Bone marrow aspirate smear — 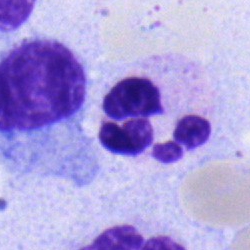

The cell is segmented neutrophil.